Bone marrow smear.
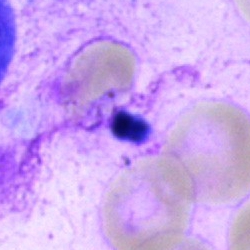 Specimen: bone marrow smear.
Classification: artifact.